Bone marrow smear:
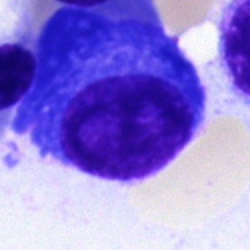

Showing a plasma cell.